Bone marrow smear — 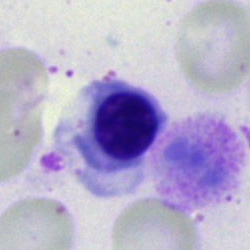

The cell is nucleated red blood cell.